Bone marrow smear:
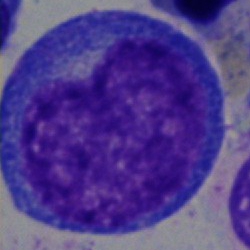Promyelocyte.